Bone marrow aspirate smear:
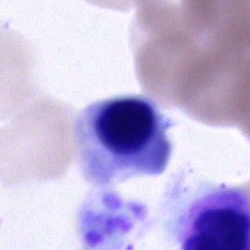

An unidentifiable cell.